Bone marrow aspirate smear. 40× oil immersion: 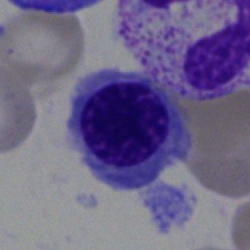Specimen: bone marrow aspirate smear.
Morphological class: nucleated red cell.
Lineage: erythroid.